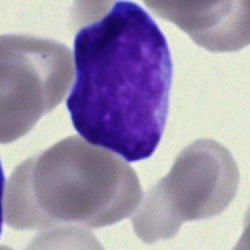 A blast cell.